Bone marrow aspirate smear — 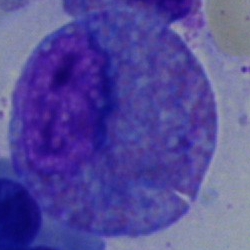Q: Which cell type is shown here?
A: It is an eosinophil.